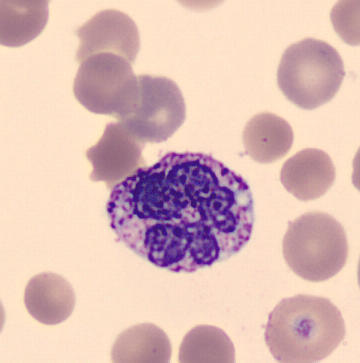

Field centered on one cell.
Specimen: peripheral blood smear.
Cell type: basophilic granulocyte.
Lineage: myeloid.